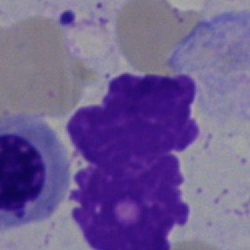 An artifact.